100× oil immersion; peripheral blood film; Romanowsky-type stain — 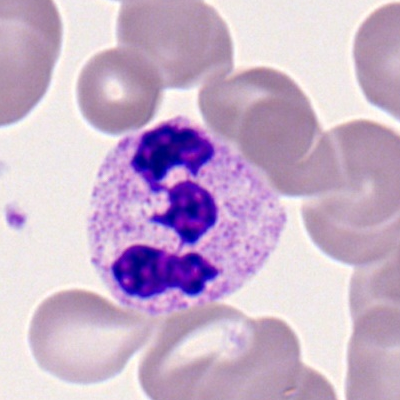 Neutrophil (segmented).